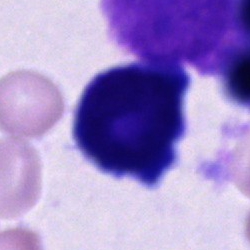 Bone marrow aspirate smear, cell at the center — unidentifiable cell.